Peripheral blood smear:
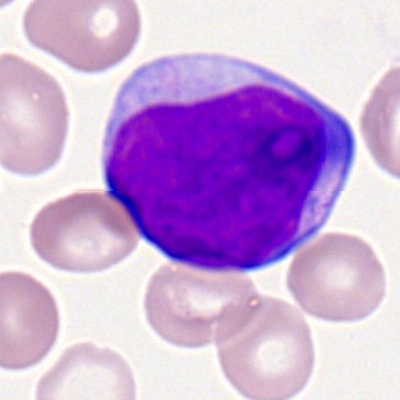 The cell shown is a myeloblast.